Bone marrow smear
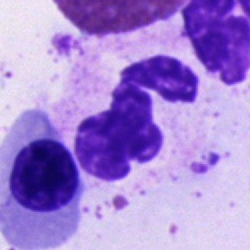

Q: What cell is this?
A: This is a neutrophil (segmented).